Bone marrow smear — 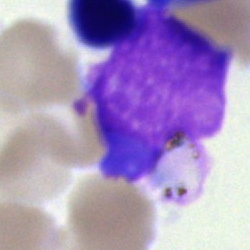Cell — artifact.